Bone marrow aspirate smear. Brightfield microscopy, 40× oil immersion: 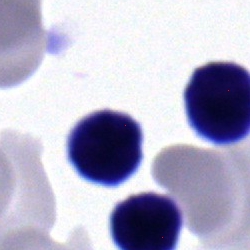

Specimen: bone marrow aspirate smear.
Morphological class: lymphocyte.
Lineage: lymphoid.